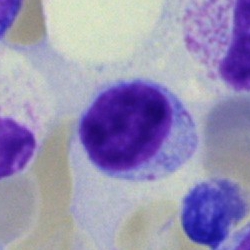Specimen: bone marrow aspirate smear.
Classification: lymphocyte.